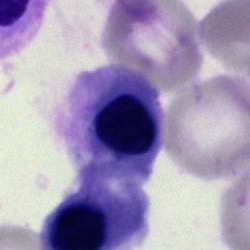Nucleated red blood cell.